Bone marrow smear:
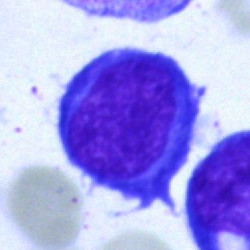
Morphology → blast cell.